Bone marrow aspirate smear.
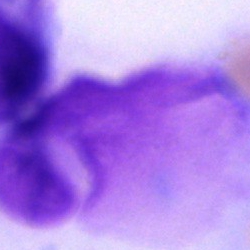
{"cell_type": "artefact"}